Bone marrow smear: 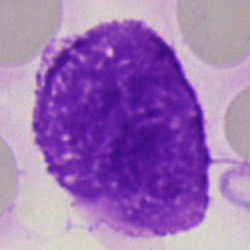

Cell at the center identified as an artefact.